Bone marrow smear. 40× oil immersion:
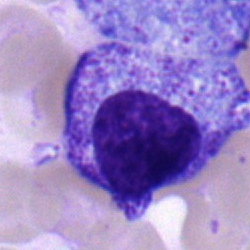 Specimen: bone marrow aspirate smear.
Classification: myelocyte.
Lineage: myeloid.